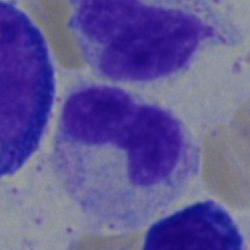A band neutrophil.